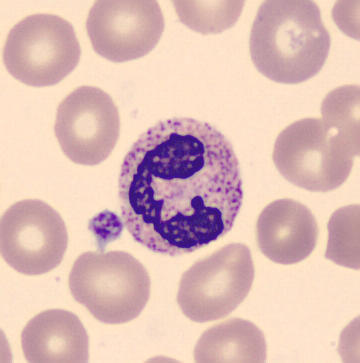

Q: What is this?
A: It is a neutrophil (segmented).